May-Grünwald-Giemsa stain · bone marrow smear.
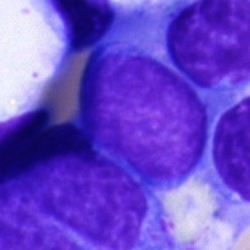 Morphology consistent with a blast.